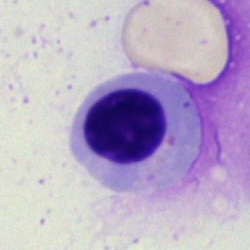 This is an erythroblast.